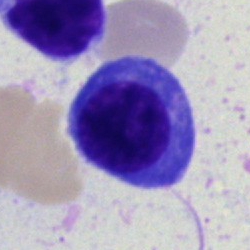
Q: What is the morphological classification of this cell?
A: It is a plasmacyte.